Bone marrow aspirate smear; 250×250 px; Pappenheim-stained:
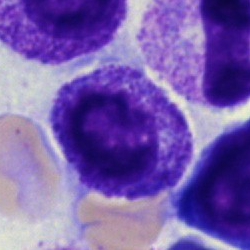
The classification is myelocyte.